Brightfield microscopy, 40× oil immersion. Bone marrow smear.
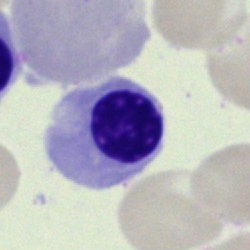Showing an erythroblast.